250×250 · bone marrow smear:
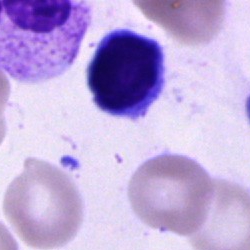Q: What is the morphological classification of this cell?
A: Lymphocyte.